Bone marrow aspirate smear; 250×250: 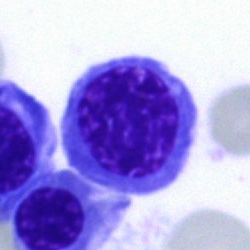

A nucleated red blood cell.